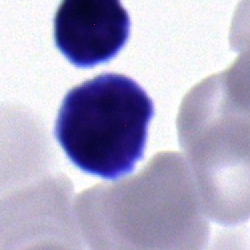
Lymphocyte.